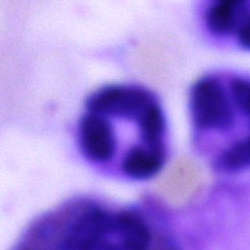Cell type: neutrophil (segmented).